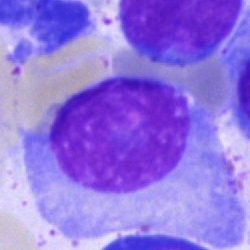Morphology consistent with a plasmacyte.